Bone marrow aspirate smear · May-Grünwald-Giemsa stain · brightfield microscopy, 40× oil immersion: 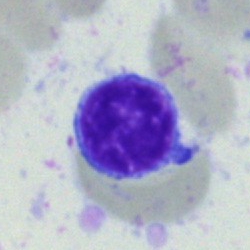 Lymphocyte.